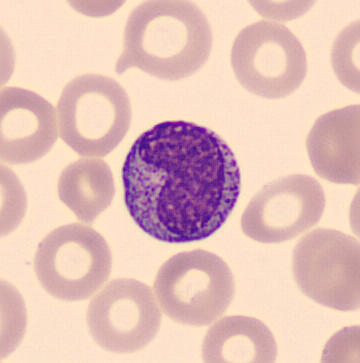Image: Peripheral blood smear. A metamyelocyte.